Bone marrow smear: 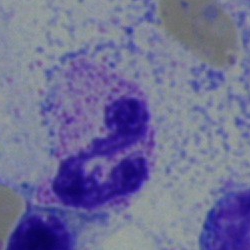The cell shown is a polymorphonuclear neutrophil.